Brightfield microscopy, 40× oil immersion · bone marrow smear · cropped around one cell
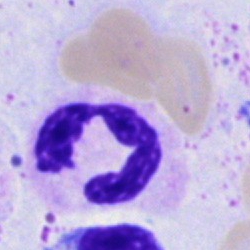

Morphology → polymorphonuclear neutrophil.